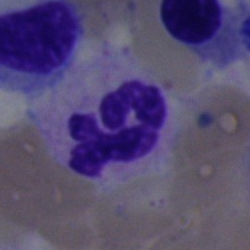

The cell shown is a segmented neutrophil.